Bone marrow smear:
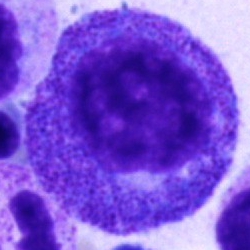
Classification — promyelocyte.